250×250 · bone marrow smear · 40× oil immersion
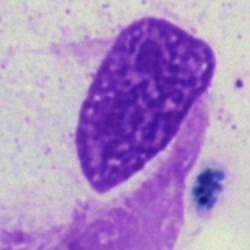
Cell at the center identified as an artifact.